Bone marrow smear; 40× objective, oil immersion — 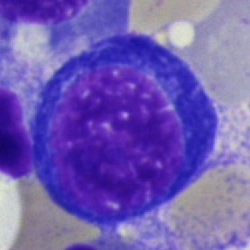 Showing a pronormoblast.